Bone marrow smear.
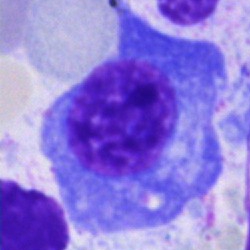
Morphology → plasma cell.